40× objective, oil immersion · bone marrow smear:
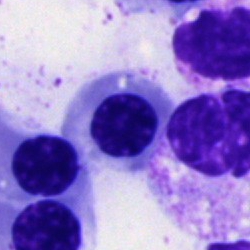
Cell: nucleated red blood cell.